Field centered on one cell; bone marrow aspirate smear.
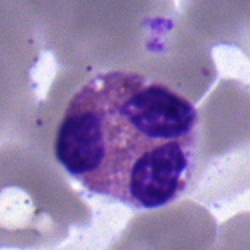Cell: eosinophilic granulocyte.